Bone marrow smear — 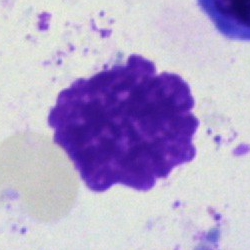Showing an artefact.